Bone marrow aspirate smear. 250×250. May-Grünwald-Giemsa/Pappenheim stain
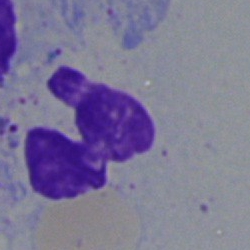

Cell type = neutrophil (segmented).